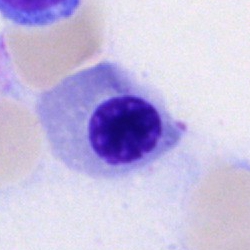
Specimen: bone marrow smear.
Classification: nucleated red cell.